Bone marrow smear; cell of interest centered in the field:
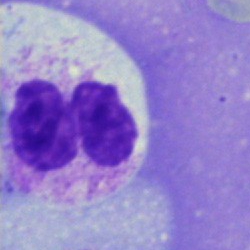

Specimen: bone marrow aspirate smear.
Cell type: polymorphonuclear neutrophil.
Lineage: myeloid.